Bone marrow aspirate smear. 250×250. Field centered on one cell
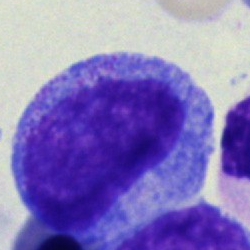Morphological class — progranulocyte.